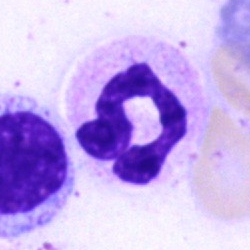
Q: What type of cell is this?
A: A segmented neutrophil.